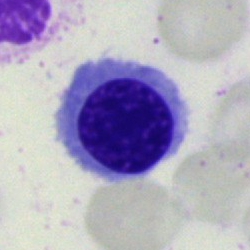 Specimen: bone marrow smear.
Morphological class: nucleated red cell.
Lineage: erythroid.